Bone marrow smear; May-Grünwald-Giemsa stain
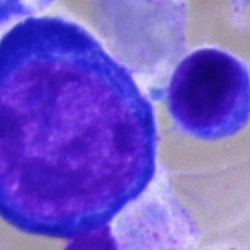
Showing a pronormoblast.